Bone marrow aspirate smear · cell of interest centered in the field: 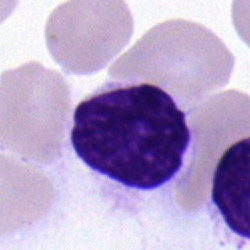
Q: What type of cell is this?
A: It is a lymphocyte.